Bone marrow smear — 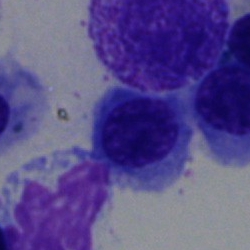
A nucleated red cell.